Bone marrow smear: 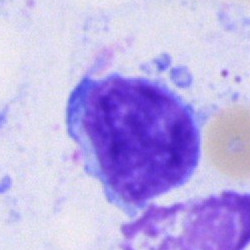 Cell: lymphocyte.